Bone marrow aspirate smear — 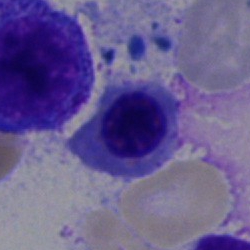The cell type is nucleated red blood cell.